Bone marrow smear; brightfield, 40× oil-immersion objective — 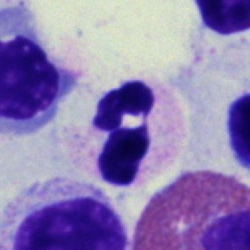
This is a neutrophil (segmented).